MGG-stained. Bone marrow smear. 250×250 — 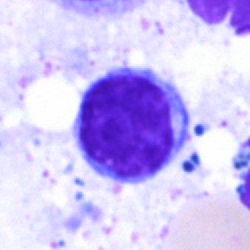This is a lymphocyte.